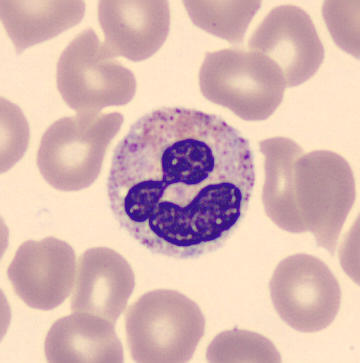Peripheral blood film. Image size 360×363.

Impression → neutrophil (segmented).